Bone marrow aspirate smear.
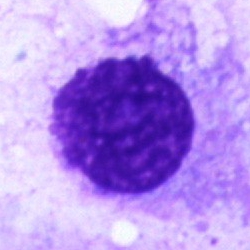 The classification is plasmacyte.